Bone marrow aspirate smear:
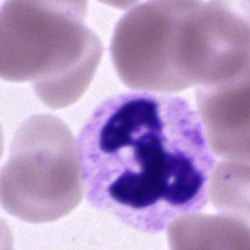
Q: Which cell type is shown here?
A: Neutrophil (segmented).